40× objective, oil immersion. Bone marrow aspirate smear:
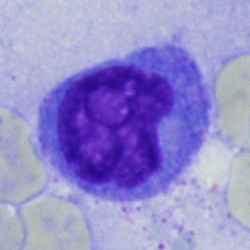Cell at the center identified as a monocyte.